250×250 px; bone marrow aspirate smear: 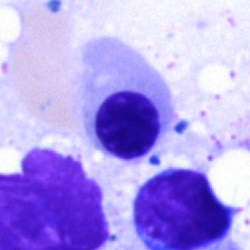 Q: Which cell type is shown here?
A: This is a normoblast.